Bone marrow smear:
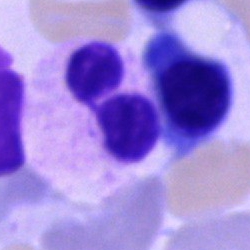

Impression — neutrophil (segmented).